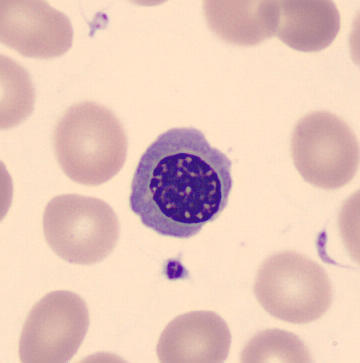Peripheral blood smear showing a nucleated red cell.